250×250 · bone marrow smear · cropped around one cell: 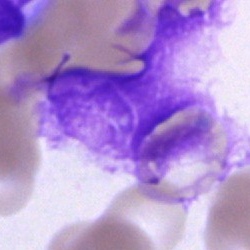

Morphology consistent with an artifact.